Bone marrow smear · 250×250.
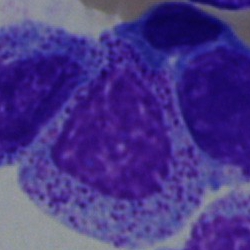

Q: What is shown here?
A: Progranulocyte.